Bone marrow smear
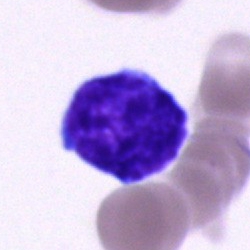 Q: Which cell type is shown here?
A: A blast cell.